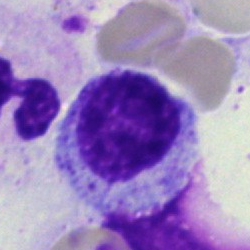Specimen: bone marrow smear.
Cell type: myelocyte.